Peripheral blood film.
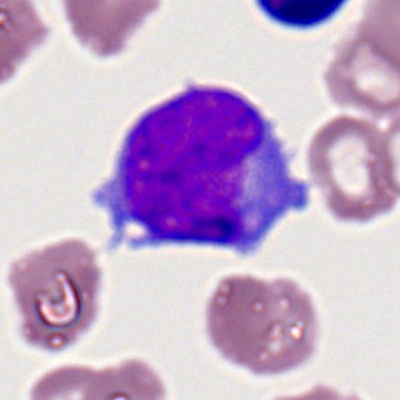
A monocyte.